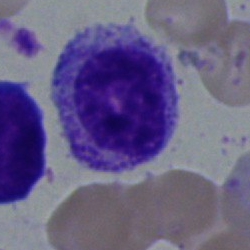Cell — myelocyte.